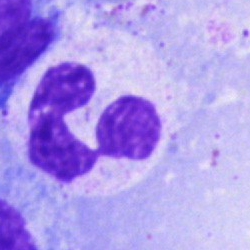

Morphology → polymorphonuclear neutrophil.